Bone marrow aspirate smear; May-Grünwald-Giemsa/Pappenheim stain.
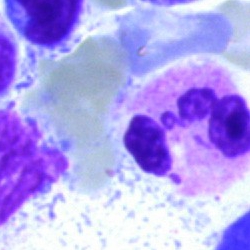Morphology consistent with a segmented neutrophil.